Bone marrow aspirate smear.
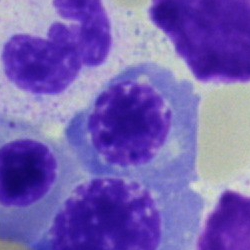 Specimen: bone marrow smear.
Cell: nucleated red cell.
Lineage: erythroid.